100× objective, oil immersion · peripheral blood film · Romanowsky-type stain.
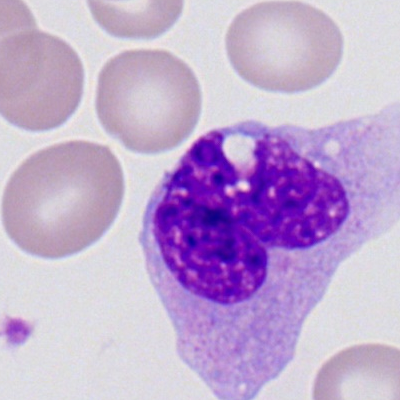
Cell — monocyte.